Peripheral blood film; Romanowsky-stained:
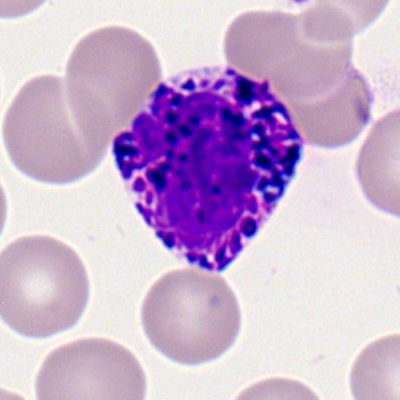 Q: What type of cell is this?
A: A basophil.